250 by 250 pixels; cropped around one cell; bone marrow aspirate smear: 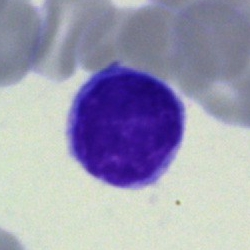Morphology — lymphocyte.